Bone marrow smear. Field centered on one cell. Image size 250×250
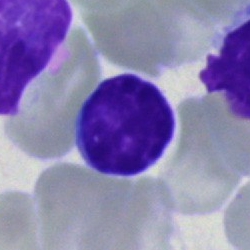
Cell type = lymphocyte.